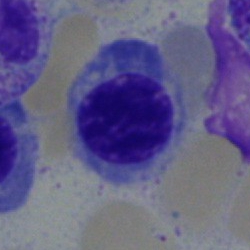{"cell_type": "nucleated red cell"}